Field centered on one cell; bone marrow smear — 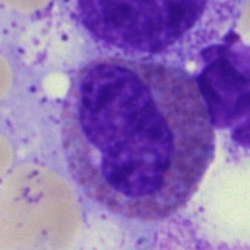

Q: What cell is this?
A: Eosinophilic granulocyte.